Peripheral blood film
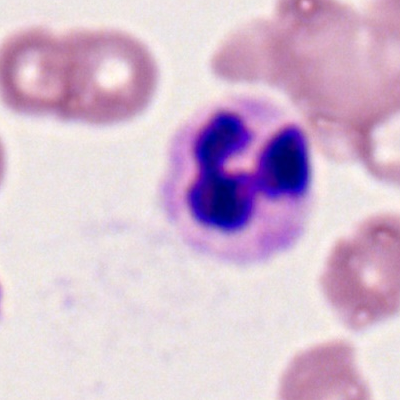

Showing a neutrophil (segmented).